Bone marrow smear.
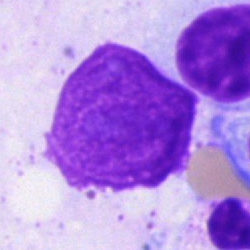
Impression → artefact.